Bone marrow smear
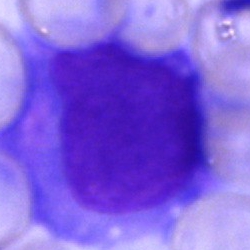 Q: What is shown here?
A: A blast.